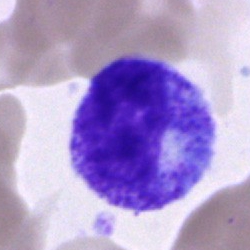 The cell is progranulocyte.